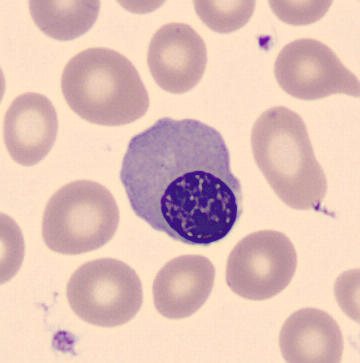
Preparation: Image size 360×363. Automated cell imaging (CellaVision DM96). Peripheral blood film. Classification: nucleated red cell.